Bone marrow smear
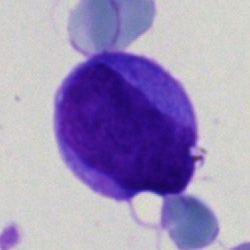
{"cell_type": "blast"}